May-Grünwald-Giemsa stain. Bone marrow smear. Image size 250×250
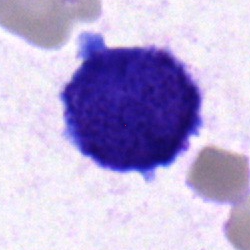Cell at the center identified as a blast.